Peripheral blood film
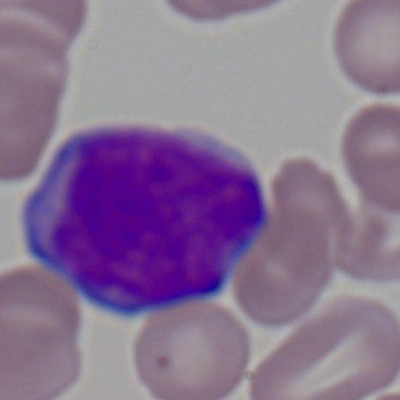

Morphological class: myeloblast.